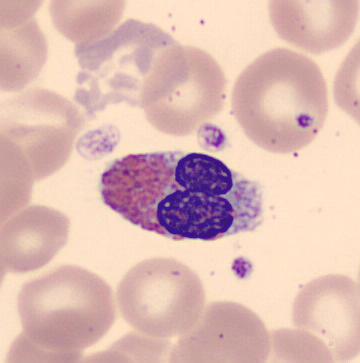
Peripheral blood smear.

Morphology — eosinophilic granulocyte.